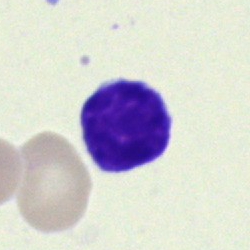Specimen: bone marrow aspirate smear.
Morphological class: lymphocyte.
Lineage: lymphoid.